Bone marrow smear: 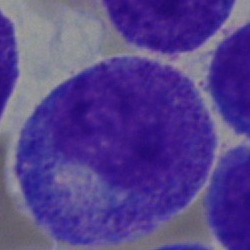Progranulocyte.